Bone marrow smear. Field centered on one cell:
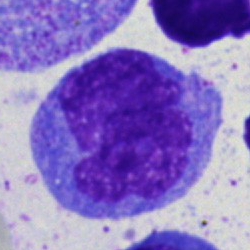 Classification: monocyte.